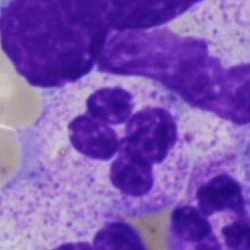A neutrophil (segmented) on a bone marrow smear.